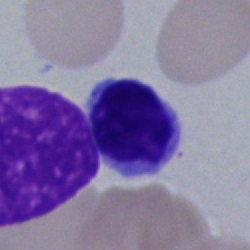
Morphological class — lymphocyte.